May-Grünwald-Giemsa/Pappenheim stain · bone marrow smear · cropped around one cell: 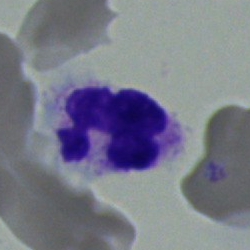Cell = neutrophil (segmented).